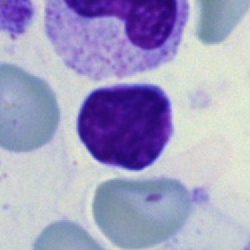

Impression — lymphocyte.